Brightfield microscopy, 40× oil immersion · bone marrow aspirate smear
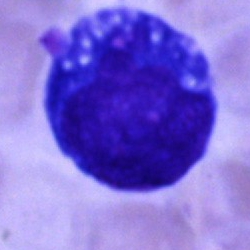Classification = blast cell.